Peripheral blood film; 360×363: 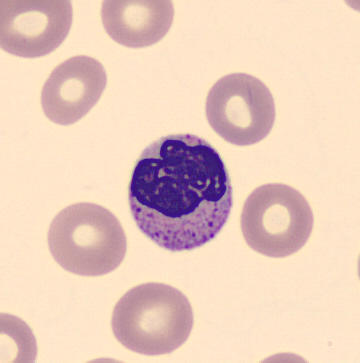 Morphology — metamyelocyte.